Bone marrow aspirate smear:
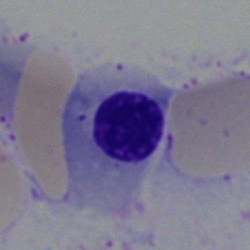Showing a nucleated red blood cell.